Bone marrow aspirate smear. MGG-stained: 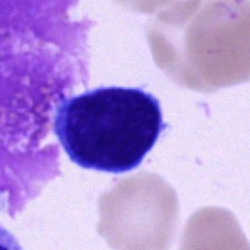

This is a lymphocyte.